M8 digital microscope (Precipoint), 100× oil immersion; peripheral blood film; 400×400 px.
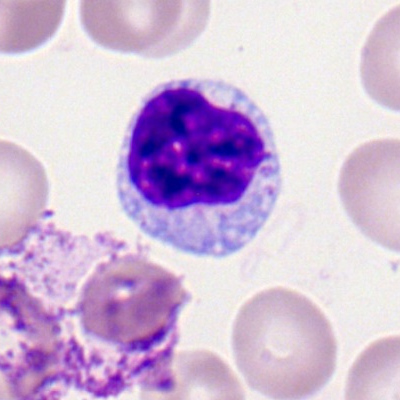 Specimen: peripheral blood film.
Cell type: lymphocyte.